Bone marrow aspirate smear. 250×250 px. 40× oil immersion — 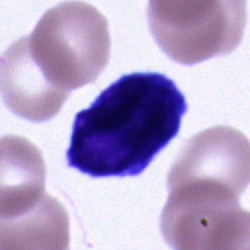{"cell_type": "unidentifiable cell"}